Peripheral blood film:
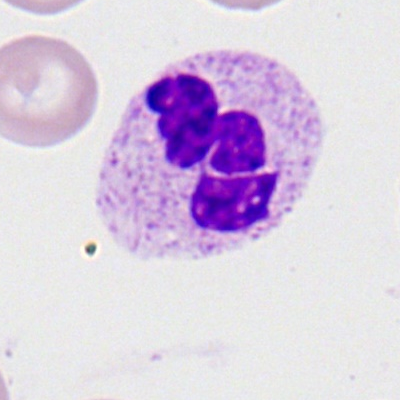The cell shown is a neutrophil (segmented).